Peripheral blood film:
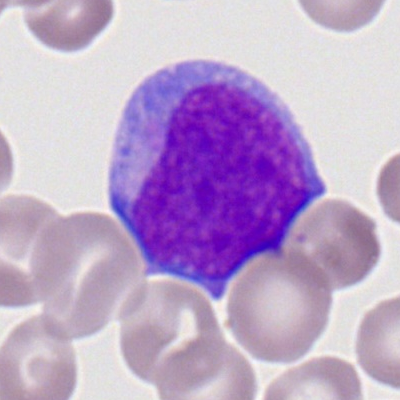
Impression → myeloblast.